250×250. Field centered on one cell. Bone marrow smear — 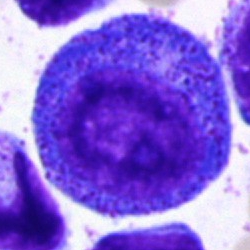A progranulocyte.